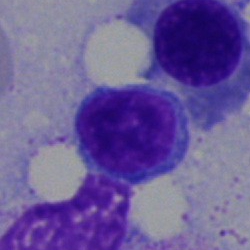
Impression → lymphocyte.